Peripheral blood film
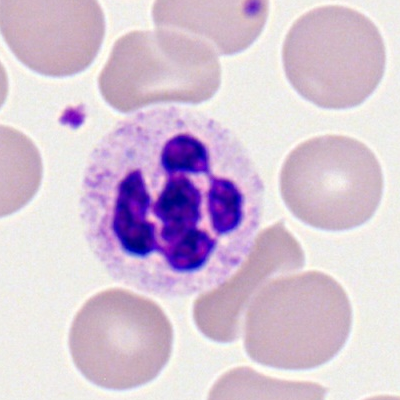
Cell = polymorphonuclear neutrophil.